250×250 px · bone marrow aspirate smear:
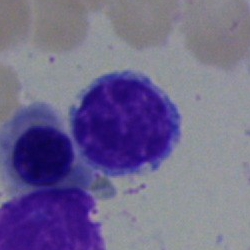{"cell_type": "lymphocyte", "lineage": "lymphoid"}